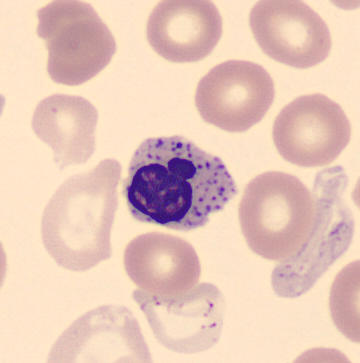 Preparation: Imaged on a CellaVision DM96 analyser; 360 by 363 pixels; peripheral blood smear.
The classification is normoblast.